Bone marrow smear. May-Grünwald-Giemsa/Pappenheim stain — 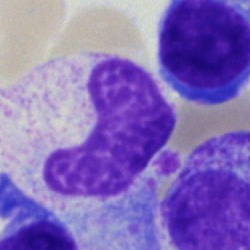
Morphology — stab cell.